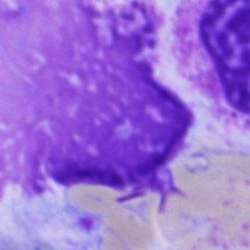 Cell = artefact.